Peripheral blood smear — 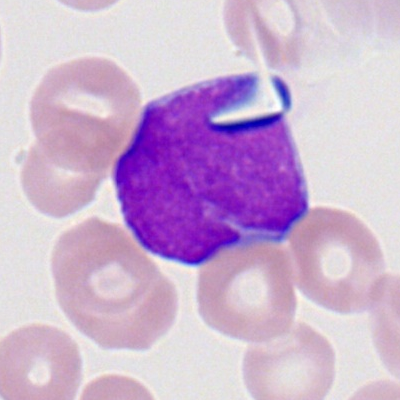
Showing a myeloblast.